Cropped around one cell · bone marrow smear: 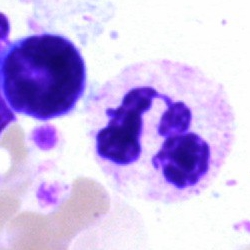

This is a segmented neutrophil.